Pappenheim-stained. Bone marrow smear. Image size 250×250 — 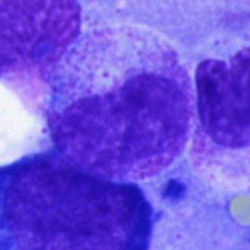
Morphological class: metamyelocyte.